M8 digital microscope (Precipoint), 100× oil immersion · peripheral blood film:
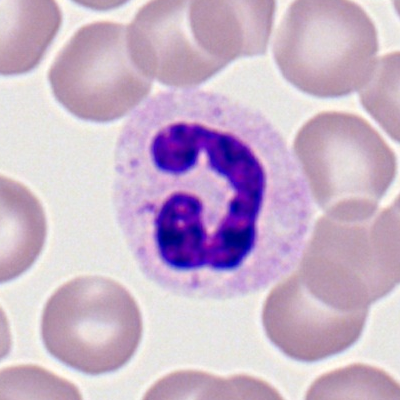 Cell at the center identified as a polymorphonuclear neutrophil.